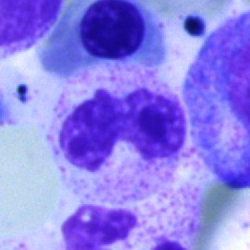
Cell = stab cell.